Bone marrow aspirate smear: 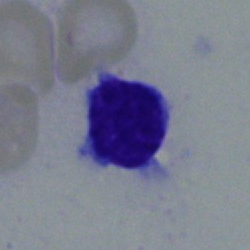 {"cell_type": "lymphocyte", "lineage": "lymphoid"}